Pappenheim-stained; bone marrow aspirate smear: 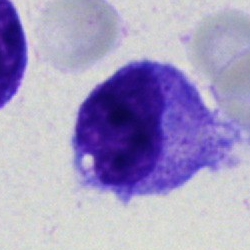
The cell shown is a myelocyte.